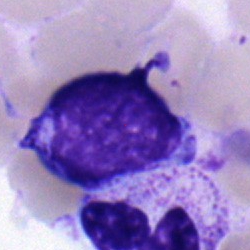Q: What type of cell is this?
A: It is a lymphocyte.